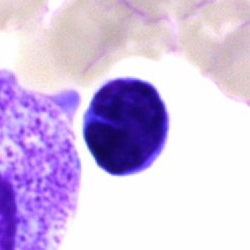 The cell shown is a lymphocyte.